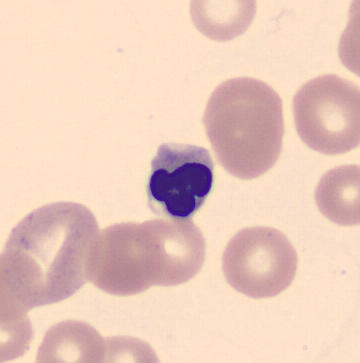Showing a nucleated red blood cell.
Image: Peripheral blood film.